Bone marrow smear · cell of interest centered in the field · 40× oil immersion
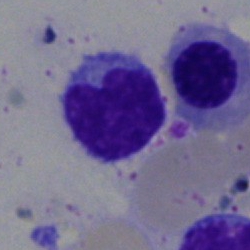
A lymphocyte.